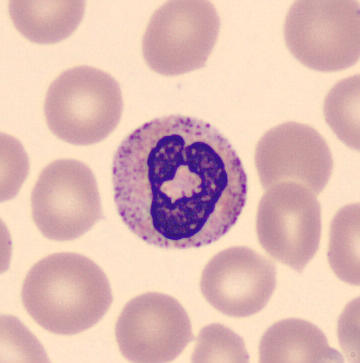 This is a band neutrophil. Peripheral blood smear.